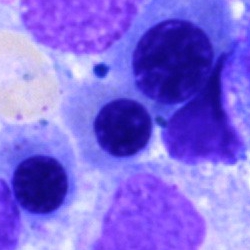

{"cell_type": "normoblast", "lineage": "erythroid"}